Bone marrow aspirate smear; cropped around one cell
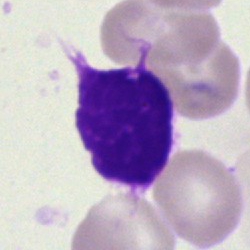Specimen: bone marrow smear.
Cell type: artefact.